Bone marrow smear — 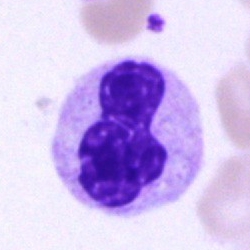 The cell shown is a segmented neutrophil.